Bone marrow smear. May-Grünwald-Giemsa stain — 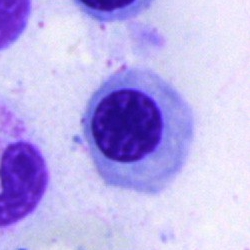
The cell type is basophilic granulocyte.